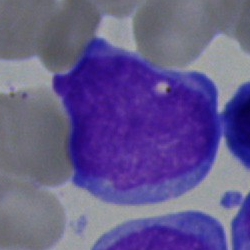 A blast on a bone marrow smear.